Bone marrow smear.
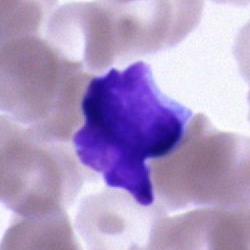Q: What is the morphological classification of this cell?
A: An unidentifiable cell.